250×250 · bone marrow aspirate smear: 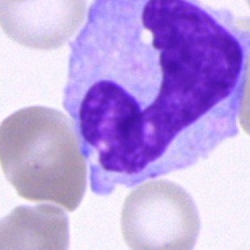

Cell at the center identified as a monocyte.